Bone marrow aspirate smear.
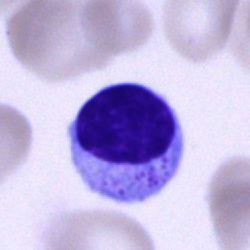Impression — lymphocyte.